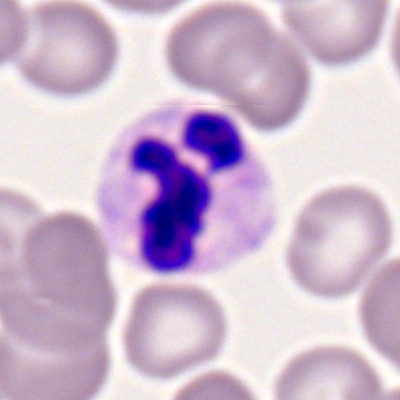

Peripheral blood film, cell at the center — neutrophil (segmented).